Pappenheim-stained · 250×250 px · bone marrow smear:
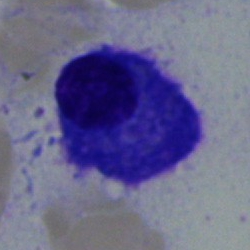 Q: Identify the cell.
A: This is a plasmacyte.